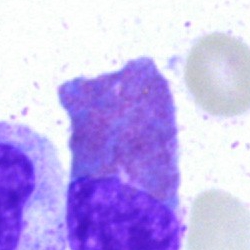
Morphology → artifact.